Bone marrow aspirate smear; 250 by 250 pixels; single-cell crop.
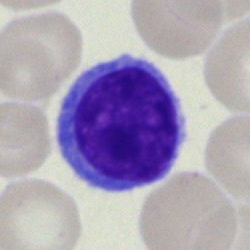Specimen: bone marrow smear.
Classification: lymphocyte.
Lineage: lymphoid.